Brightfield microscopy, 40× oil immersion · bone marrow smear:
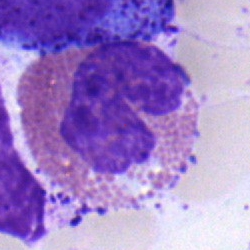
Showing an eosinophilic granulocyte.